MGG-stained · bone marrow aspirate smear: 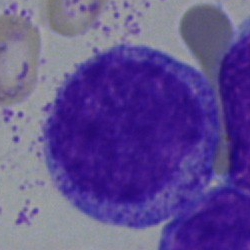

Showing a myelocyte.